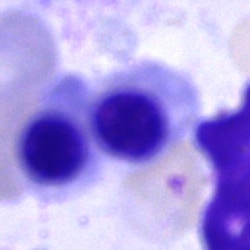

This is a nucleated red cell.